Peripheral blood film — 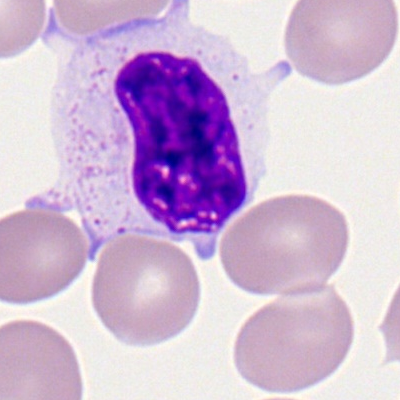Q: What type of cell is this?
A: A band-form neutrophil.